Bone marrow smear; single-cell crop — 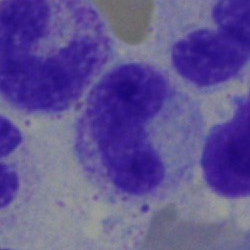
Cell at the center identified as a band neutrophil.